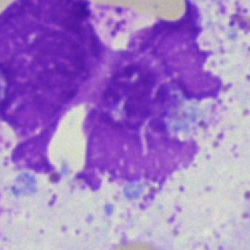 Q: What is shown here?
A: It is an artefact.